Bone marrow smear. 250×250 px: 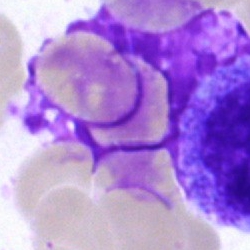Q: What is shown here?
A: This is an artefact.